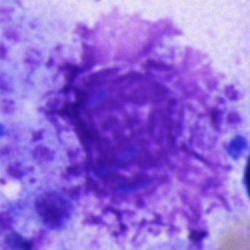Morphology — artifact.